Bone marrow aspirate smear:
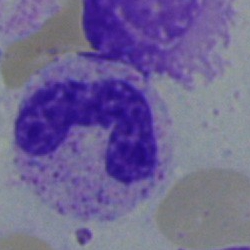Stab cell.